Bone marrow aspirate smear
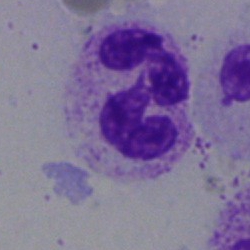 Morphology consistent with a neutrophil (segmented).